Pappenheim-stained · bone marrow smear
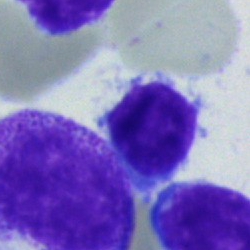
This is a lymphocyte.